Bone marrow smear:
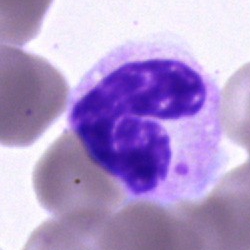

This is a polymorphonuclear neutrophil.